Bone marrow smear:
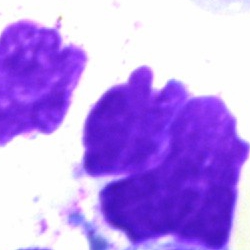This is an artefact.